Bone marrow aspirate smear · cell of interest centered in the field · May-Grünwald-Giemsa stain:
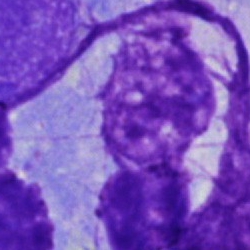 An artifact.